360 by 363 pixels. May Grünwald-Giemsa stain. Peripheral blood smear.
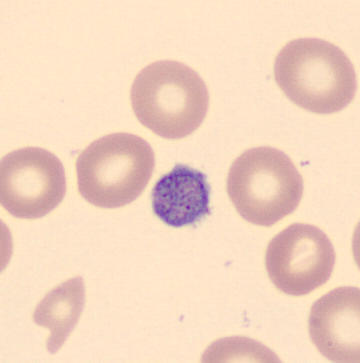The morphological class is platelet.